250×250 px; 40× oil immersion; bone marrow aspirate smear: 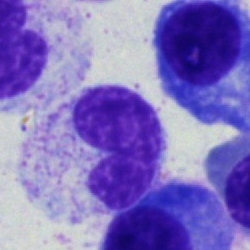Impression — band-form neutrophil.